Bone marrow aspirate smear — 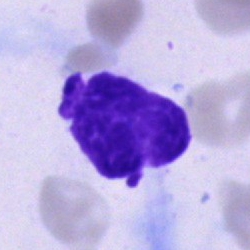

Morphology consistent with an artefact.